Single-cell crop · bone marrow smear.
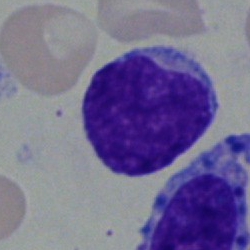
Q: Identify the cell.
A: Lymphocyte.